Peripheral blood film · cropped around one cell · 400 by 400 pixels — 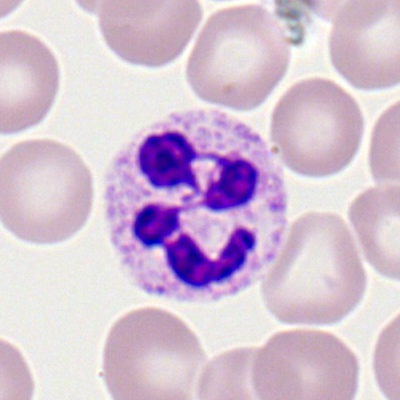Cell type = segmented neutrophil.